250 by 250 pixels · bone marrow smear
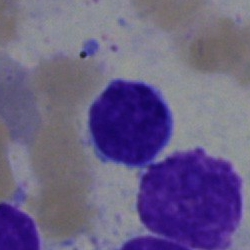Showing a lymphocyte.